Bone marrow smear — 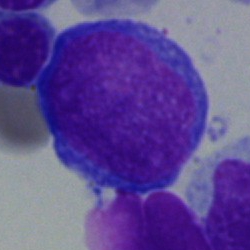Showing a blast cell.